Bone marrow aspirate smear:
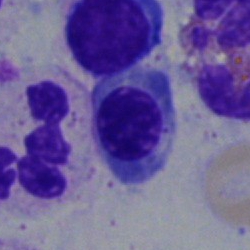
Specimen: bone marrow smear.
Morphological class: normoblast.
Lineage: erythroid.